Field centered on one cell; bone marrow smear:
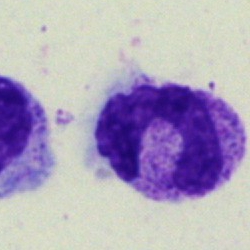
Showing a stab cell.